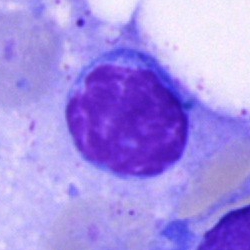A lymphocyte.